Bone marrow smear · brightfield, 40× oil-immersion objective:
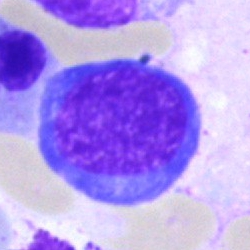 Morphology → nucleated red blood cell.